Bone marrow aspirate smear: 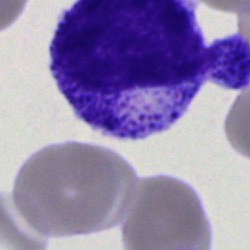

{"cell_type": "progranulocyte", "lineage": "myeloid"}